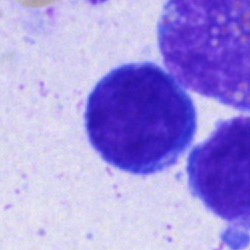This is a lymphocyte.